Bone marrow aspirate smear.
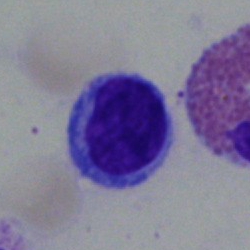Q: What type of cell is this?
A: A lymphocyte.